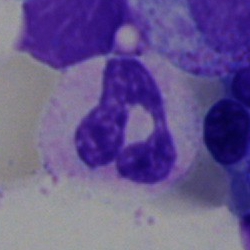

Impression — segmented neutrophil.